Bone marrow aspirate smear — 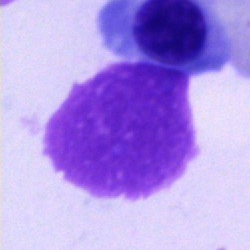An artefact.